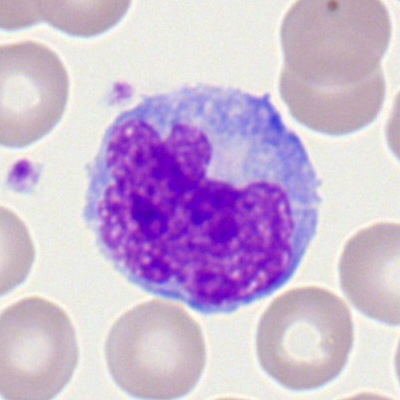 A monocyte.